Peripheral blood film: 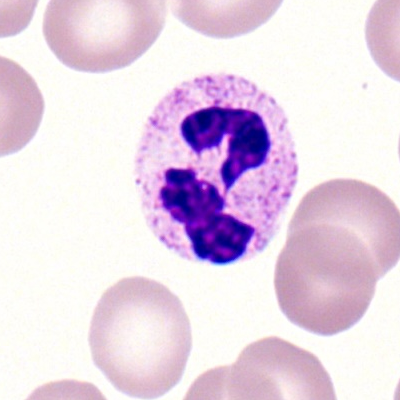

{"cell_type": "segmented neutrophil", "lineage": "myeloid"}